250×250 px. Bone marrow smear: 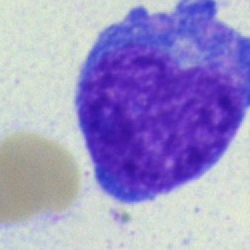
Morphology → blast cell.